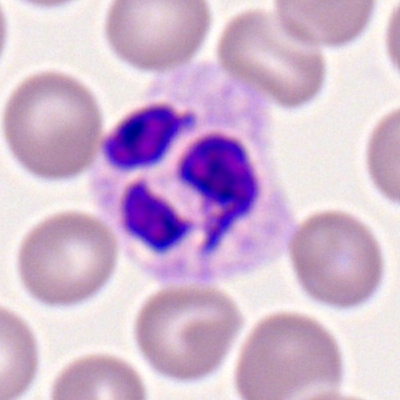
Morphology → neutrophil (segmented).